250×250; bone marrow smear
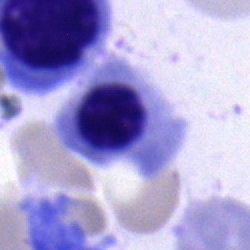
Classification: normoblast.